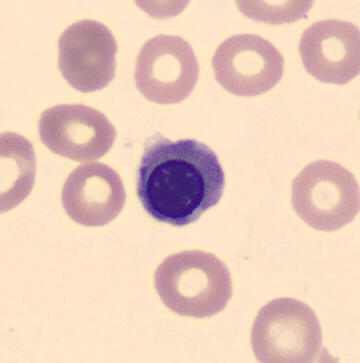

Preparation: Image size 360×363 · single-cell crop.
Specimen: peripheral blood film.
Cell: normoblast.
Lineage: erythroid.